Bone marrow smear · image size 250×250: 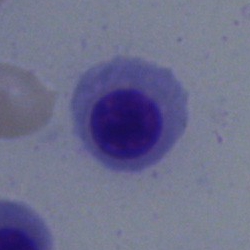

Impression → nucleated red blood cell.